Bone marrow aspirate smear. May-Grünwald-Giemsa stain: 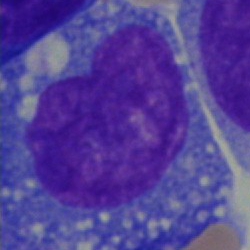 Morphology consistent with a blast.